Bone marrow smear.
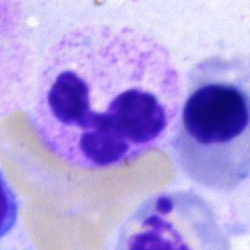Showing a polymorphonuclear neutrophil.